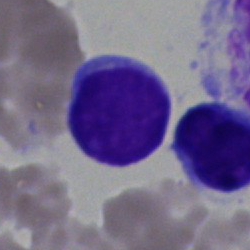Q: What is shown here?
A: Lymphocyte.